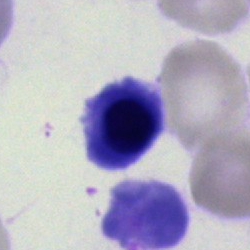
The classification is nucleated red blood cell.